Bone marrow smear.
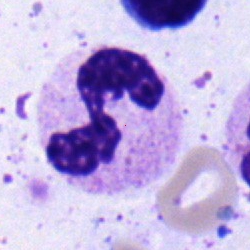
Q: What cell is this?
A: Segmented neutrophil.